Bone marrow smear — 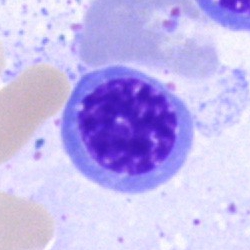
The cell shown is a normoblast.